Peripheral blood film · 400×400 px — 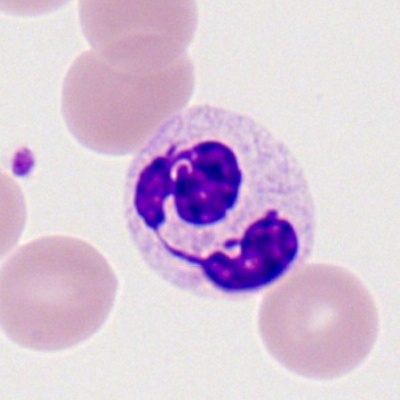Neutrophil (segmented).